Bone marrow smear — 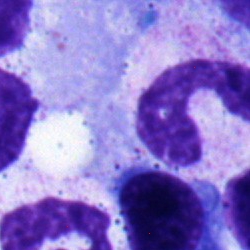
Impression — polymorphonuclear neutrophil.